Bone marrow aspirate smear — 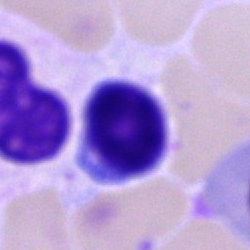

The cell shown is a lymphocyte.